Bone marrow smear: 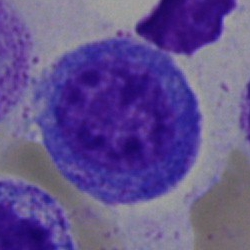

A promyelocyte.